Bone marrow aspirate smear. 250 by 250 pixels — 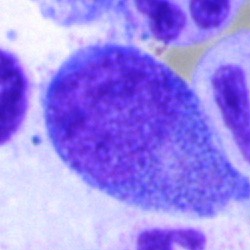 Q: Which cell type is shown here?
A: It is a progranulocyte.